Bone marrow aspirate smear: 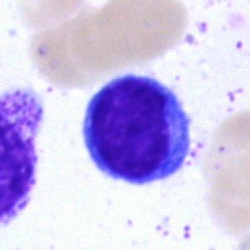
Specimen: bone marrow smear.
Cell: lymphocyte.